Peripheral blood film: 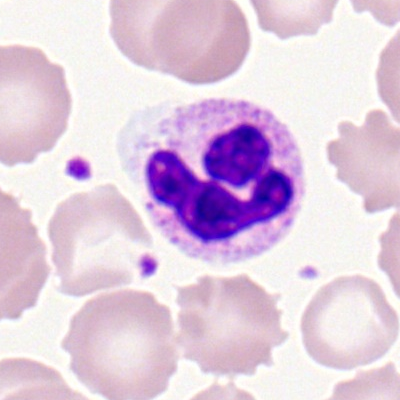
The cell shown is a polymorphonuclear neutrophil.